Bone marrow smear; field centered on one cell; May-Grünwald-Giemsa stain:
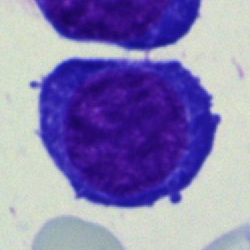{"cell_type": "nucleated red blood cell", "lineage": "erythroid"}